Cell of interest centered in the field; bone marrow aspirate smear: 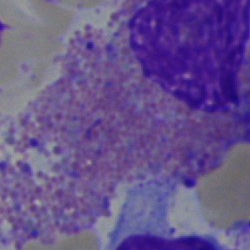

Showing an eosinophilic granulocyte.